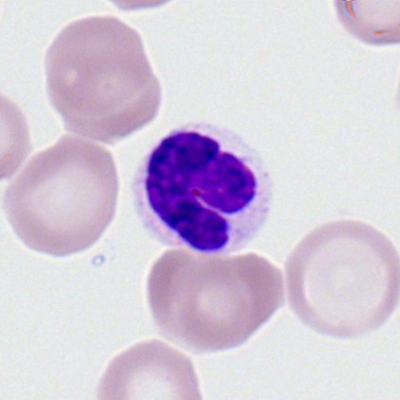Cell at the center identified as a segmented neutrophil.